Bone marrow aspirate smear
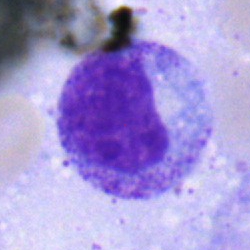
Q: What is the morphological classification of this cell?
A: Myelocyte.